Bone marrow smear:
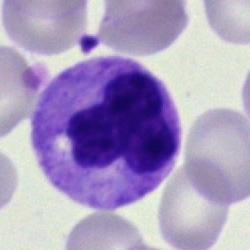
Segmented neutrophil.